Cell of interest centered in the field. 40× oil immersion. Bone marrow smear — 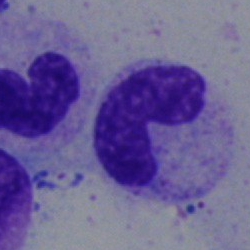
Showing a stab cell.